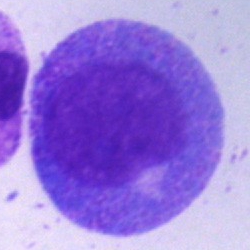

Bone marrow smear showing a progranulocyte.